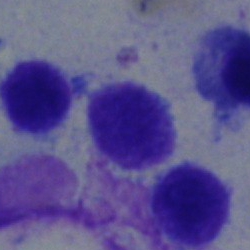

A lymphocyte on a bone marrow smear.